Cell of interest centered in the field. Brightfield, 40× oil-immersion objective. Bone marrow smear:
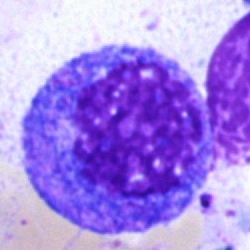Q: What cell is this?
A: It is a promyelocyte.